Bone marrow smear
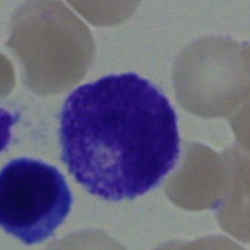Cell at the center identified as a myelocyte.